Bone marrow smear. 250×250.
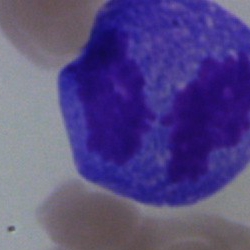

Classification = unidentifiable cell.